Bone marrow smear. Brightfield microscopy, 40× oil immersion: 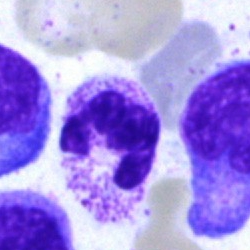
Showing a polymorphonuclear neutrophil.